Single-cell crop · brightfield microscopy, 40× oil immersion · bone marrow smear: 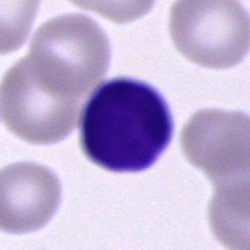 Morphology consistent with a lymphocyte.